Bone marrow smear.
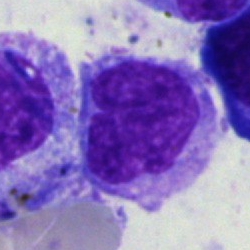

Monocyte.